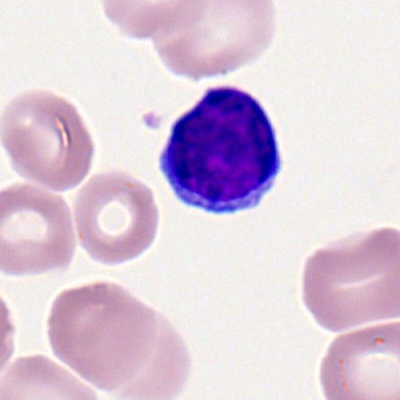 Single-cell crop from a peripheral blood smear: typical lymphocyte.